Pappenheim-stained · 250×250 px · bone marrow smear: 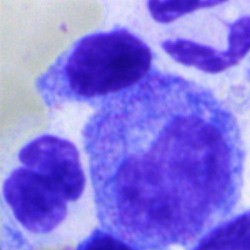Q: Which cell type is shown here?
A: It is a progranulocyte.